Peripheral blood film; May Grünwald-Giemsa stain; cropped around one cell: 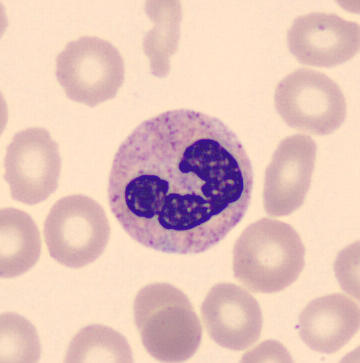
Impression — polymorphonuclear neutrophil.